Bone marrow aspirate smear. Pappenheim-stained
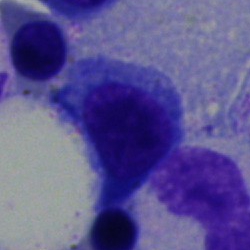

Specimen: bone marrow smear.
Classification: nucleated red cell.